May-Grünwald-Giemsa/Pappenheim stain · field centered on one cell · bone marrow aspirate smear — 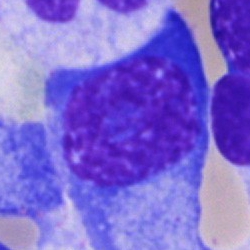 Cell type: plasma cell.